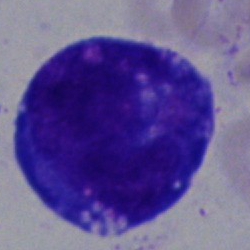
Morphology consistent with a blast cell.